Bone marrow smear; 250×250
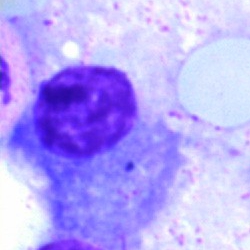

{"cell_type": "plasma cell", "lineage": "lymphoid"}